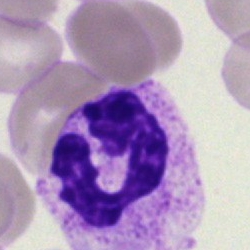
Classification: polymorphonuclear neutrophil.